Bone marrow aspirate smear:
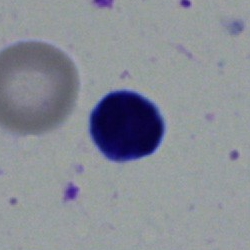

Specimen: bone marrow aspirate smear.
Cell: lymphocyte.